May-Grünwald-Giemsa/Pappenheim stain · 40× objective, oil immersion · bone marrow aspirate smear — 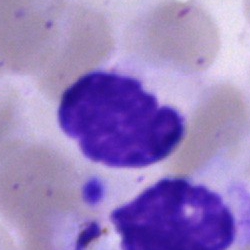

{"cell_type": "artefact"}